Field centered on one cell · image size 250×250 · bone marrow smear
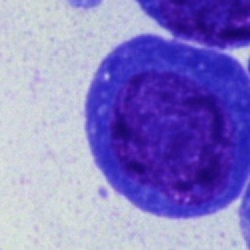

Plasmacyte.